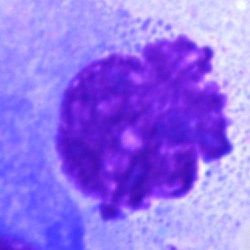

Specimen: bone marrow smear.
Morphological class: artefact.